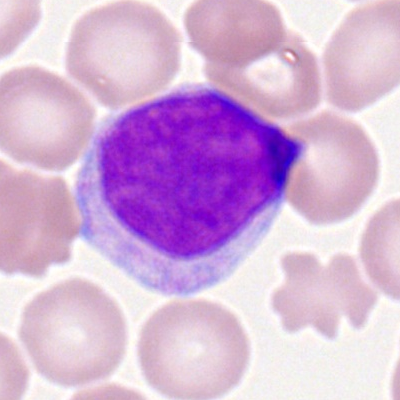
Single-cell crop from a peripheral blood smear: myeloblast.